Bone marrow aspirate smear: 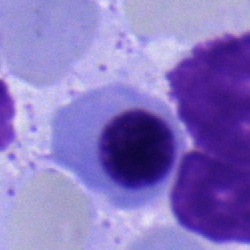

Specimen: bone marrow aspirate smear.
Classification: normoblast.
Lineage: erythroid.